May-Grünwald-Giemsa stain; bone marrow aspirate smear: 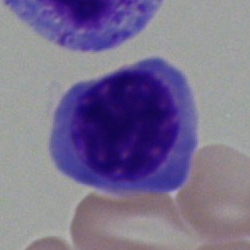

Cell type: normoblast.